Cropped around one cell; peripheral blood smear:
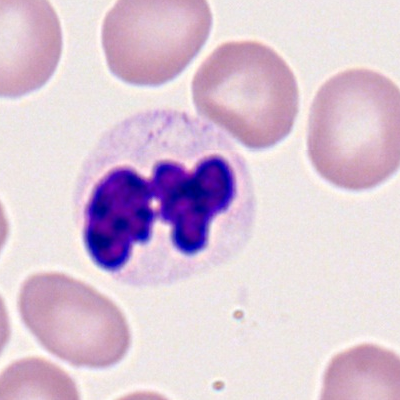 The cell is segmented neutrophil.